Bone marrow aspirate smear: 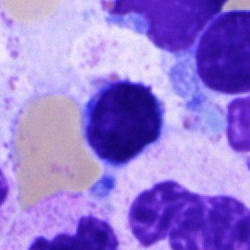Morphology → lymphocyte.